Bone marrow smear:
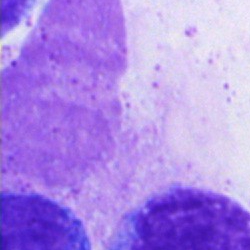 Impression — artifact.